Bone marrow smear. Image size 250×250: 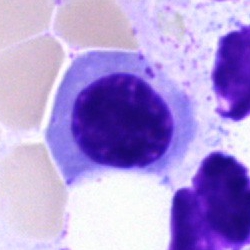 Cell — nucleated red cell.